Bone marrow smear — 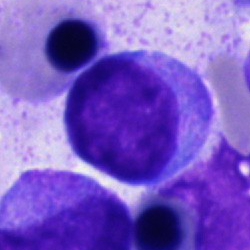Specimen: bone marrow aspirate smear.
Classification: blast.